250×250 px. Field centered on one cell. Bone marrow aspirate smear
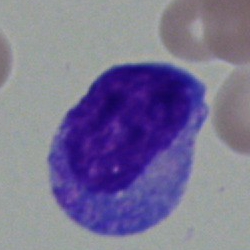Specimen: bone marrow aspirate smear.
Cell: myelocyte.
Lineage: myeloid.